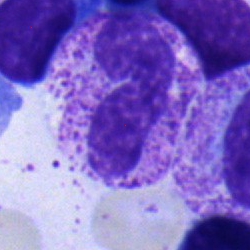

Cell at the center identified as a band-form neutrophil.